Bone marrow aspirate smear:
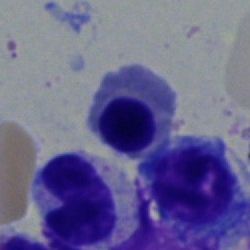

Cell type = nucleated red blood cell.